Bone marrow aspirate smear · field centered on one cell: 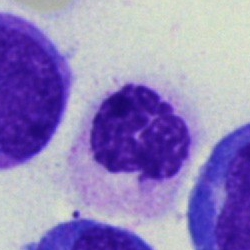The cell shown is a polymorphonuclear neutrophil.